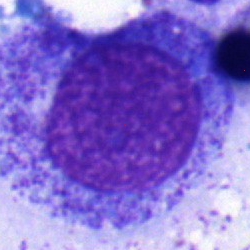
Q: What is the morphological classification of this cell?
A: It is a progranulocyte.